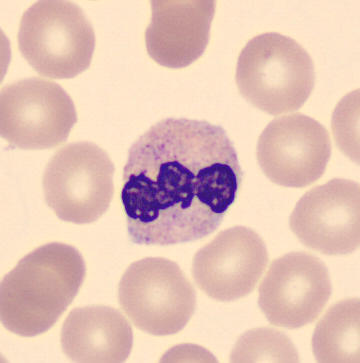

Cell type: neutrophil (segmented).